Peripheral blood film
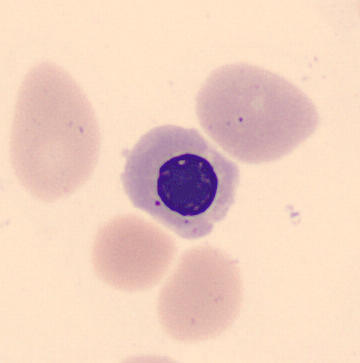Morphology — nucleated red cell.